Brightfield, 40× oil-immersion objective · Pappenheim-stained · bone marrow smear.
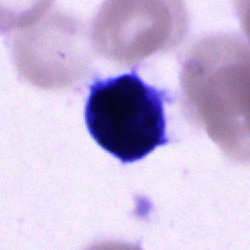

This is an unidentifiable cell.